Bone marrow aspirate smear
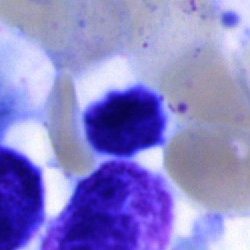

This is an artifact.